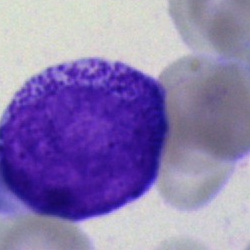
A promyelocyte.